Bone marrow aspirate smear; image size 250×250.
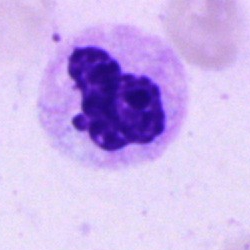

{"cell_type": "segmented neutrophil"}